250 by 250 pixels. Bone marrow smear. MGG-stained
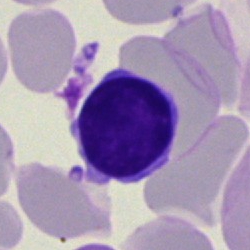{"cell_type": "lymphocyte", "lineage": "lymphoid"}